Single-cell crop · 250 by 250 pixels · bone marrow aspirate smear
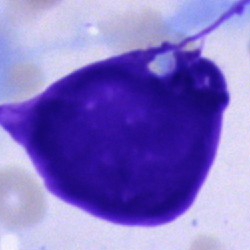
Artefact.